Bone marrow smear; brightfield, 40× oil-immersion objective; single-cell crop: 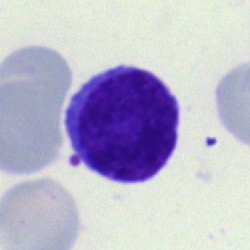 Showing a lymphocyte.